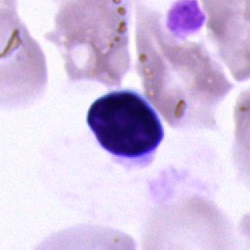 Unidentifiable cell.